Bone marrow smear. May-Grünwald-Giemsa stain
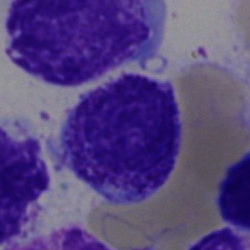 Morphology → blast.